Bone marrow aspirate smear.
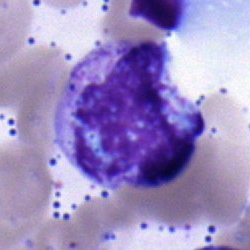 The morphological class is neutrophil (segmented).